Image size 250×250. Cropped around one cell. Bone marrow aspirate smear
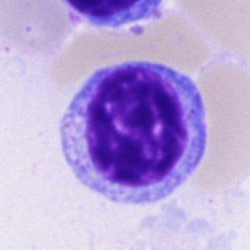 Lymphocyte.